MGG-stained; bone marrow smear; image size 250×250: 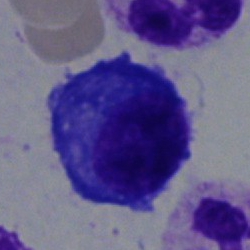The morphological class is plasmacyte.